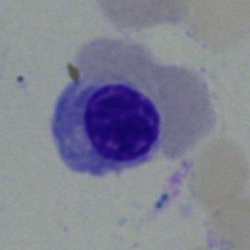Morphology → normoblast.